Field centered on one cell · bone marrow aspirate smear:
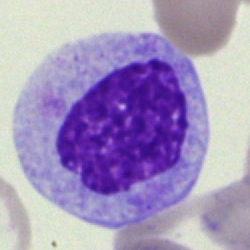 {"cell_type": "myelocyte", "lineage": "myeloid"}